250×250 px; brightfield microscopy, 40× oil immersion; bone marrow smear — 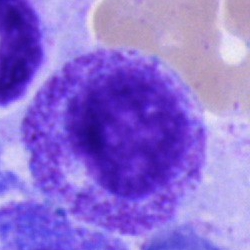 Cell: progranulocyte.